Peripheral blood smear. 400×400 px.
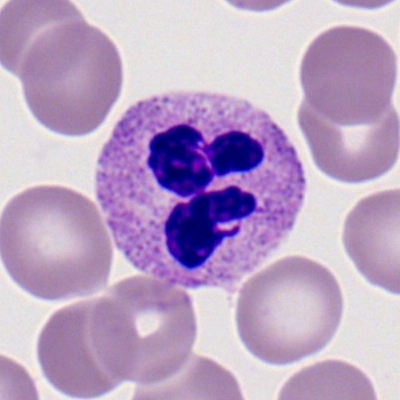The cell shown is a segmented neutrophil.